Bone marrow smear.
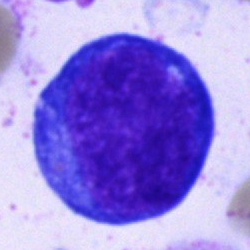Showing a pronormoblast.